Bone marrow aspirate smear — 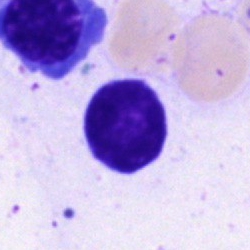{"cell_type": "lymphocyte", "lineage": "lymphoid"}